Cropped around one cell; bone marrow aspirate smear: 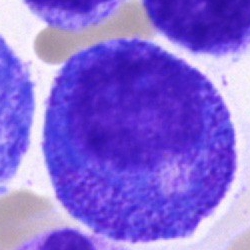
Morphology — progranulocyte.